Field centered on one cell. Bone marrow smear:
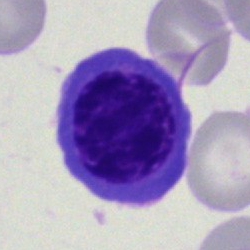
A normoblast.